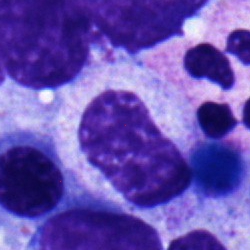Q: Which cell type is shown here?
A: A metamyelocyte.